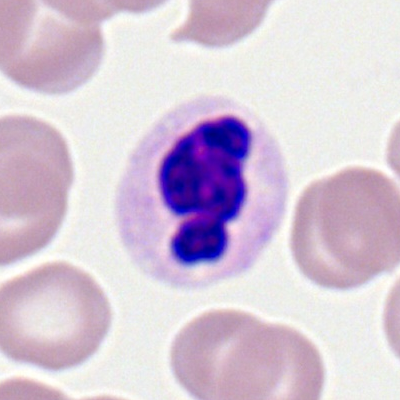

The cell shown is a neutrophil (segmented).